Pappenheim-stained. 250×250. Bone marrow aspirate smear: 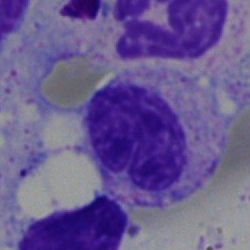

The morphological class is myelocyte.